Cropped around one cell. Peripheral blood smear
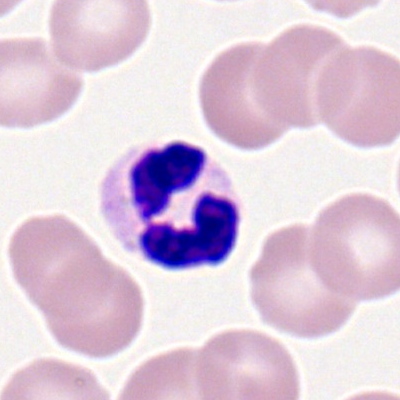

Impression — polymorphonuclear neutrophil.